Bone marrow smear.
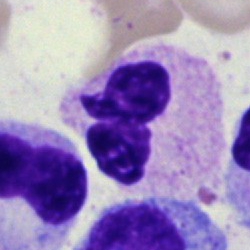
Q: What is shown here?
A: It is a neutrophil (segmented).